100× objective, oil immersion · peripheral blood film.
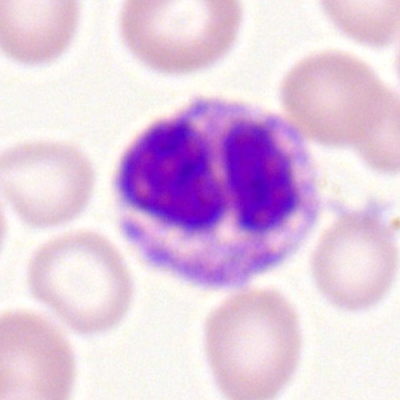
Morphology consistent with a polymorphonuclear neutrophil.